Bone marrow smear · brightfield microscopy, 40× oil immersion — 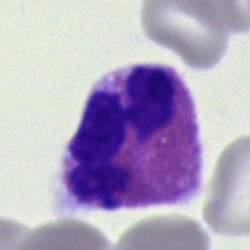This is an eosinophil.